Bone marrow smear.
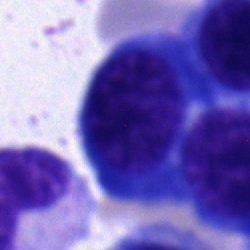
Morphology consistent with a nucleated red cell.